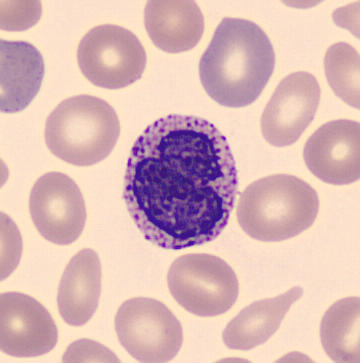
Cell at the center identified as a basophil.

Image: Peripheral blood smear.